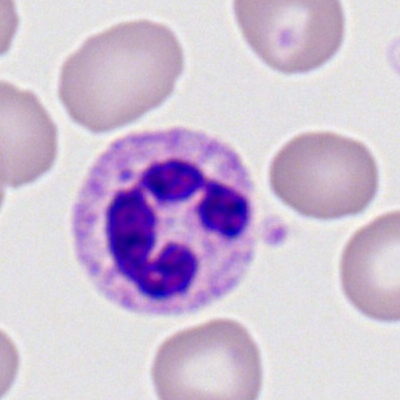 Morphology consistent with a segmented neutrophil.